Bone marrow aspirate smear: 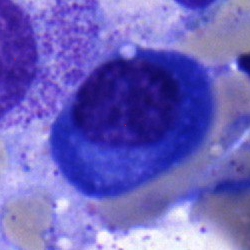

Cell type = plasmacyte.